May-Grünwald-Giemsa/Pappenheim stain · 40× objective, oil immersion · bone marrow aspirate smear.
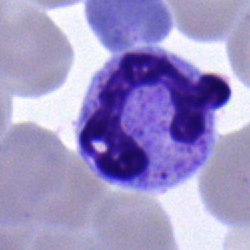

The cell shown is a polymorphonuclear neutrophil.